250×250. Bone marrow aspirate smear: 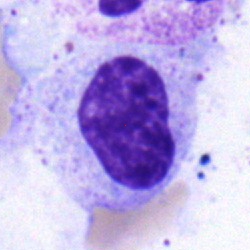

Cell type — metamyelocyte.